250×250 px · bone marrow aspirate smear · brightfield, 40× oil-immersion objective — 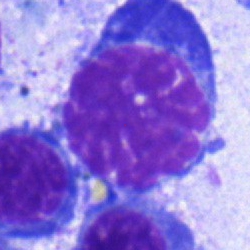Specimen: bone marrow smear.
Cell type: nucleated red cell.